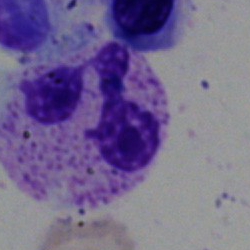 Showing a segmented neutrophil.